Bone marrow smear: 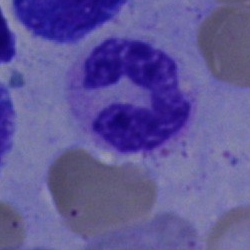
Morphological class = polymorphonuclear neutrophil.